MGG-stained. Bone marrow smear: 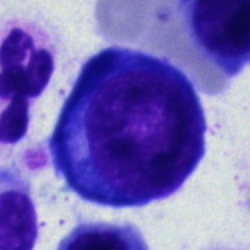{"cell_type": "pronormoblast"}